MGG-stained; peripheral blood film — 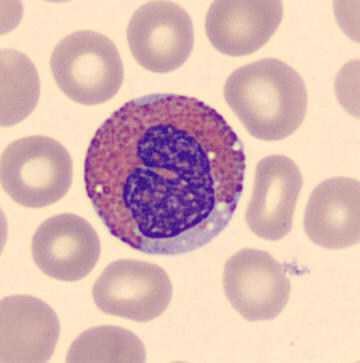{"cell_type": "eosinophilic granulocyte", "lineage": "myeloid"}